Bone marrow aspirate smear
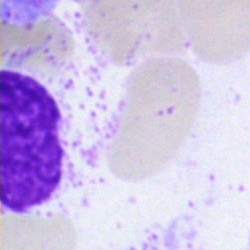Cell = artefact.